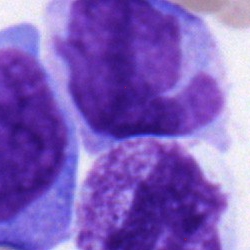 Specimen: bone marrow aspirate smear.
Cell type: blast.